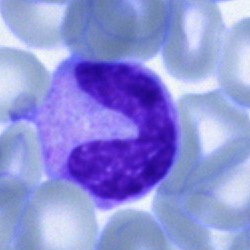
Q: What is shown here?
A: A neutrophil (segmented).